MGG-stained. Image size 250×250. Bone marrow smear: 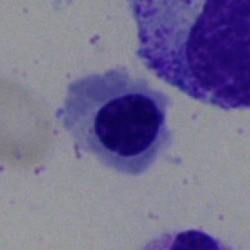Classification: normoblast.